Bone marrow aspirate smear · cropped around one cell: 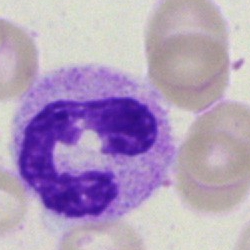

Q: What is shown here?
A: Neutrophil (segmented).